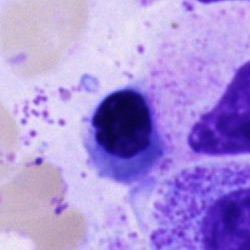

An erythroblast.